Bone marrow smear: 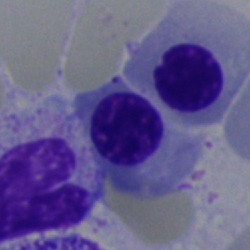Q: What type of cell is this?
A: Erythroblast.